100× oil immersion · peripheral blood smear · 400 by 400 pixels.
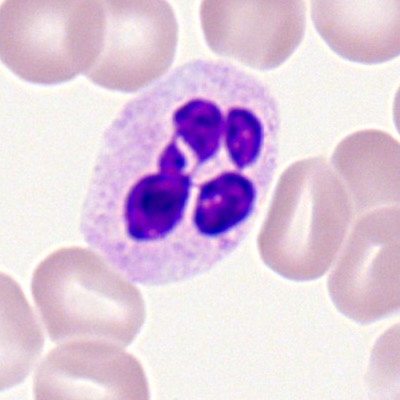

The cell shown is a neutrophil (segmented).